Bone marrow aspirate smear:
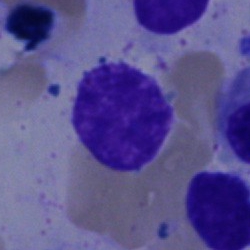
Cell at the center identified as a lymphocyte.